Bone marrow smear — 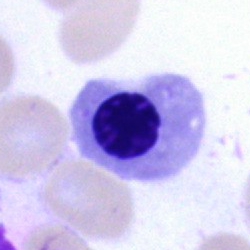
Cell type: normoblast.